Bone marrow aspirate smear. 250×250 px. Cropped around one cell.
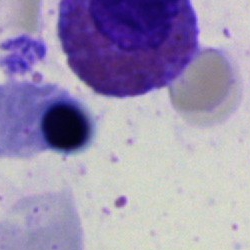
A nucleated red blood cell.